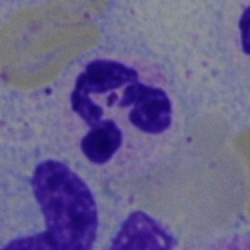The morphological class is polymorphonuclear neutrophil.